Bone marrow smear: 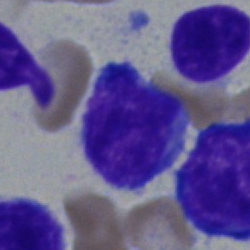 Q: What type of cell is this?
A: This is a lymphocyte.